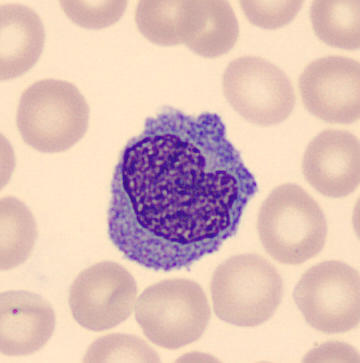
A monocyte.